Pappenheim-stained · bone marrow smear · cell of interest centered in the field.
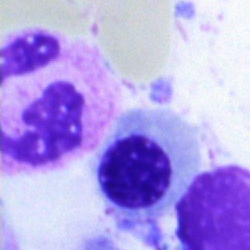Morphological class = normoblast.